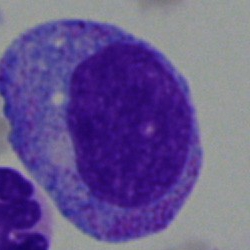

Showing a progranulocyte.